Bone marrow aspirate smear:
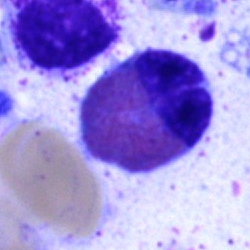Classification — eosinophilic granulocyte.